Bone marrow smear:
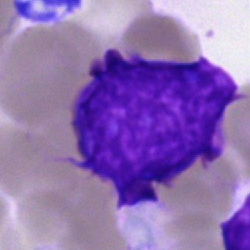
Cell at the center identified as an artefact.